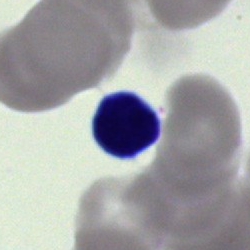 This is an unidentifiable cell.